Bone marrow smear: 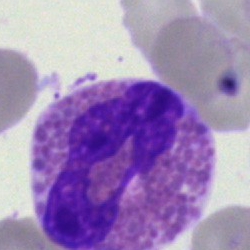Morphology → eosinophil.